40× objective, oil immersion · bone marrow smear
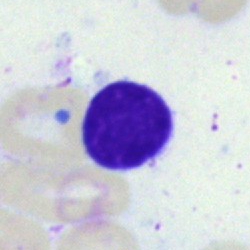Q: What type of cell is this?
A: It is a lymphocyte.